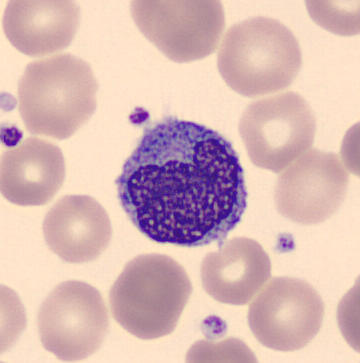
Q: Identify the cell.
A: This is a monocyte.